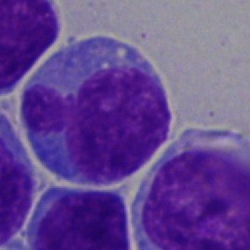

Specimen: bone marrow smear.
Cell type: blast.